Field centered on one cell; bone marrow aspirate smear; May-Grünwald-Giemsa stain.
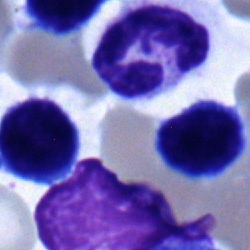
Showing a polymorphonuclear neutrophil.